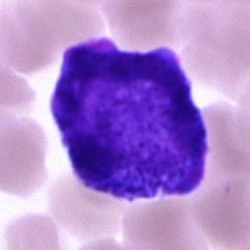 Classification — blast cell.